250 by 250 pixels · bone marrow aspirate smear — 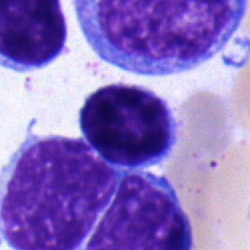

Morphology — lymphocyte.